Bone marrow smear
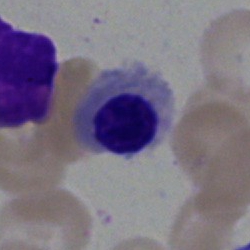

Q: What cell is this?
A: A nucleated red cell.